Bone marrow smear — 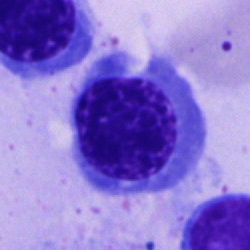
A nucleated red cell.